Bone marrow smear. Pappenheim-stained
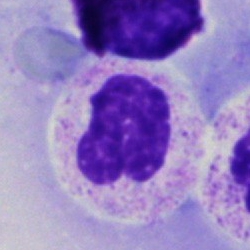The cell shown is a neutrophil (segmented).